Cropped around one cell; MGG-stained; bone marrow smear — 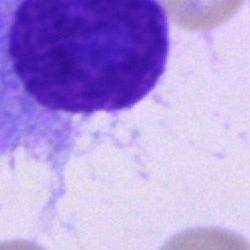

Cell = plasmacyte.